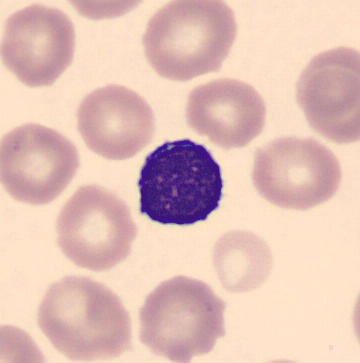
Identified as a lymphocyte.
Image: Peripheral blood film; CellaVision DM96; MGG stain.